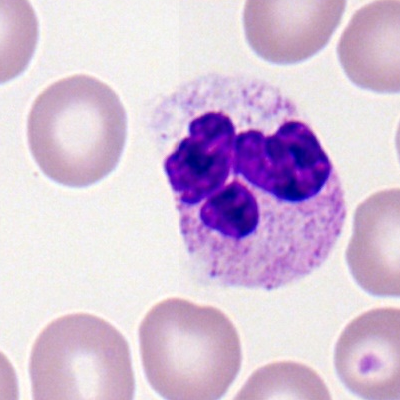

Peripheral blood smear showing a segmented neutrophil.